Bone marrow aspirate smear · single-cell crop:
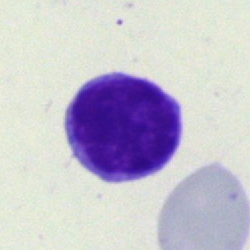
Morphology consistent with a lymphocyte.